Brightfield microscopy, 40× oil immersion; bone marrow smear; May-Grünwald-Giemsa stain:
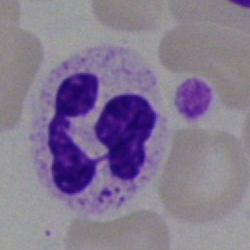
Morphological class: polymorphonuclear neutrophil.